Bone marrow aspirate smear: 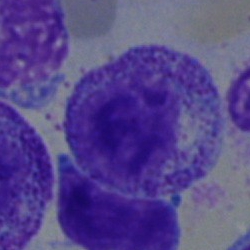
Q: What cell is this?
A: This is a myelocyte.